Bone marrow aspirate smear
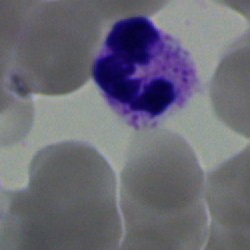 The cell type is neutrophil (segmented).